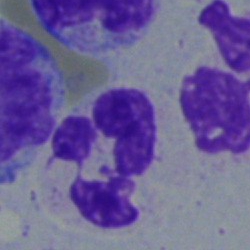Cell at the center identified as a polymorphonuclear neutrophil.